Brightfield microscopy, 40× oil immersion. Cropped around one cell. Bone marrow smear.
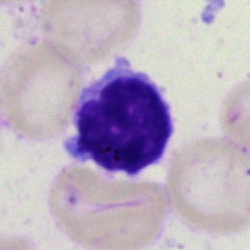 Cell type = lymphocyte.